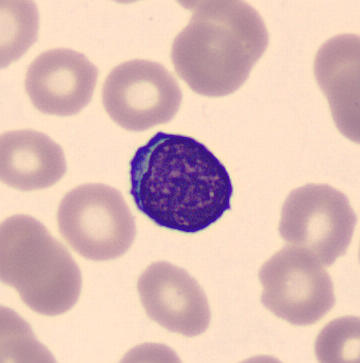Peripheral blood smear. Q: What type of cell is this?
A: Lymphocyte.